Peripheral blood smear — 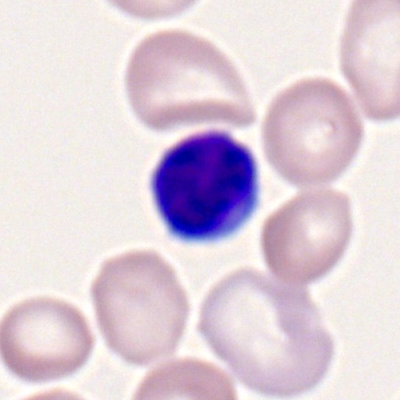

Cell type = typical lymphocyte.